May-Grünwald-Giemsa/Pappenheim stain; bone marrow smear: 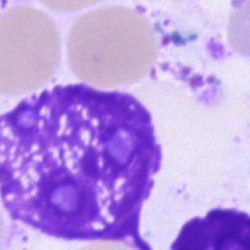
Q: What is shown here?
A: An artifact.